250×250; bone marrow aspirate smear: 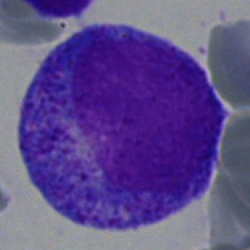 The classification is progranulocyte.